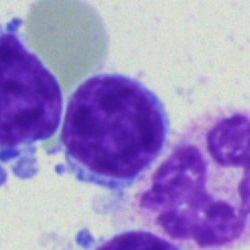

Cell at the center identified as a lymphocyte.